Bone marrow smear. Cell of interest centered in the field
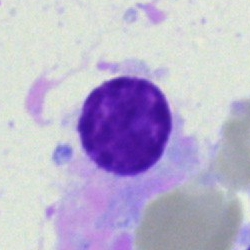
The cell is plasmacyte.